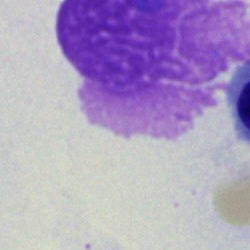The cell type is artefact.